May-Grünwald-Giemsa stain; bone marrow smear; 250×250
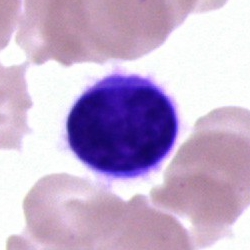Q: What is the morphological classification of this cell?
A: It is a lymphocyte.